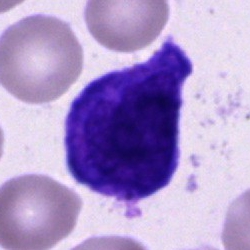
An unidentifiable cell.